Single-cell crop · image size 250×250 · bone marrow smear.
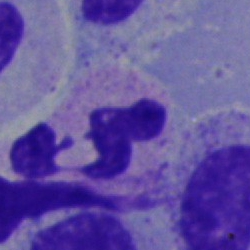
Q: What type of cell is this?
A: This is a neutrophil (segmented).